Bone marrow aspirate smear.
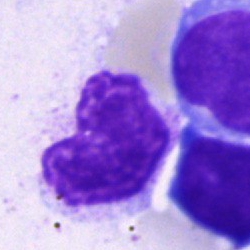Artifact.